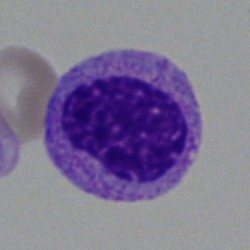Classification: metamyelocyte.